Romanowsky-type stain. Peripheral blood film: 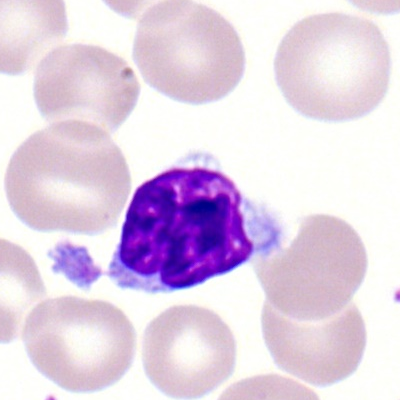 Q: What is shown here?
A: This is a lymphocyte.